Bone marrow aspirate smear — 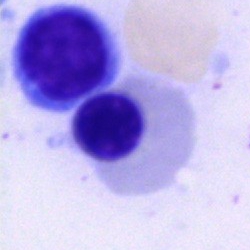

Nucleated red blood cell.